Bone marrow aspirate smear. Cropped around one cell.
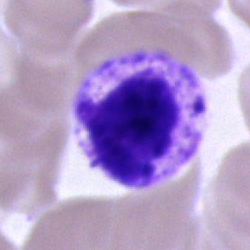
The cell is segmented neutrophil.